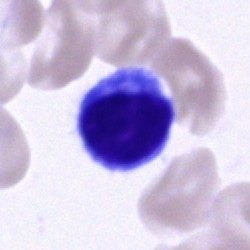
The cell is lymphocyte.